Bone marrow smear — 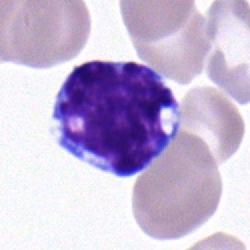Cell: lymphocyte.